Peripheral blood smear. Single-cell crop.
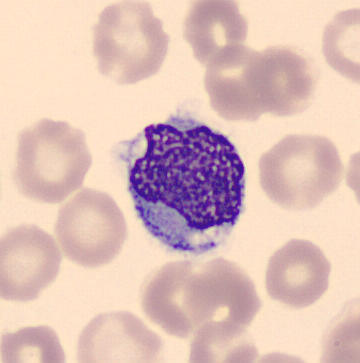
The cell shown is a monocyte.